250×250 · brightfield microscopy, 40× oil immersion · bone marrow aspirate smear.
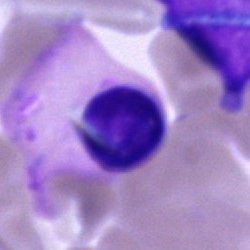

This is an artefact.